Bone marrow aspirate smear · 40× oil immersion: 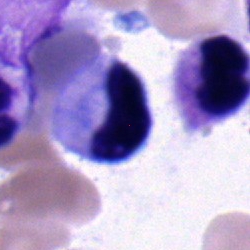Q: What cell is this?
A: This is a metamyelocyte.